Bone marrow smear.
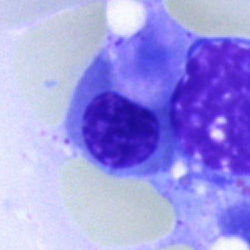 Morphology → nucleated red cell.